MGG-stained. Cropped around one cell. Bone marrow smear: 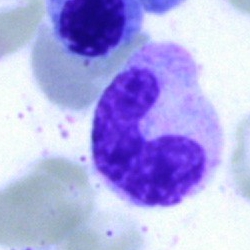 Neutrophil (band).